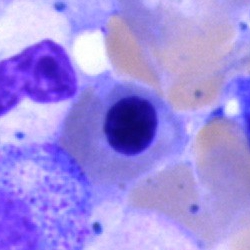
Specimen: bone marrow aspirate smear.
Classification: erythroblast.